Bone marrow aspirate smear — 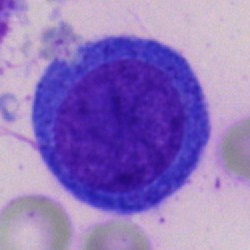
The morphological class is blast.